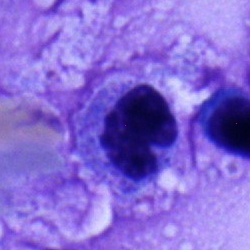 Q: Which cell type is shown here?
A: Band-form neutrophil.